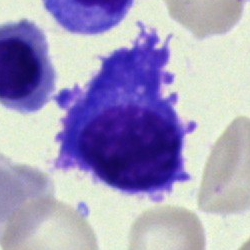
Morphology — plasma cell.